Image size 250×250 · bone marrow smear: 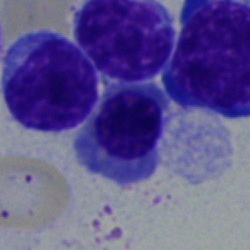 Cell type = nucleated red blood cell.